250 by 250 pixels; bone marrow smear: 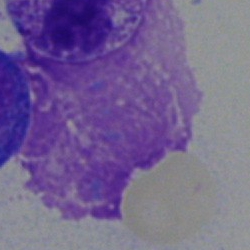Q: What is shown here?
A: It is an artefact.